Bone marrow aspirate smear · 250×250: 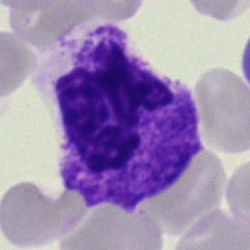
Cell type — neutrophil (segmented).